Bone marrow smear — 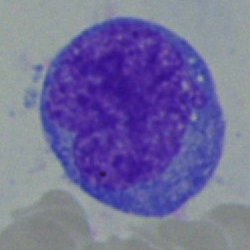
{"cell_type": "blast"}